Bone marrow aspirate smear
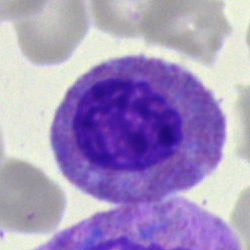 Specimen: bone marrow smear.
Classification: eosinophilic granulocyte.
Lineage: myeloid.